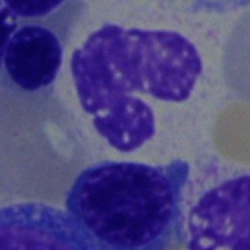Q: What is the morphological classification of this cell?
A: It is a segmented neutrophil.